Bone marrow aspirate smear:
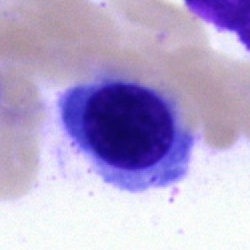
The morphological class is nucleated red blood cell.